MGG-stained. Bone marrow smear. 40× objective, oil immersion.
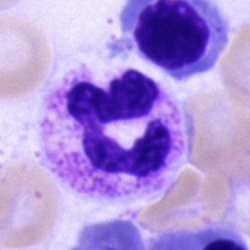 Showing a neutrophil (segmented).